Bone marrow aspirate smear — 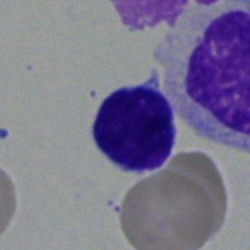

Q: Identify the cell.
A: Lymphocyte.